Bone marrow smear: 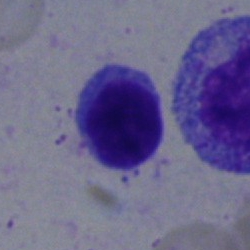 A lymphocyte.